Bone marrow aspirate smear:
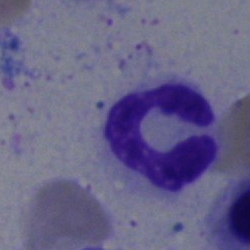Q: Which cell type is shown here?
A: It is a neutrophil (segmented).